MGG-stained; bone marrow aspirate smear: 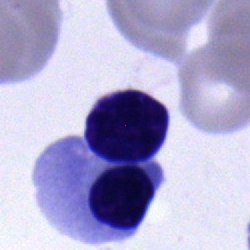Q: Identify the cell.
A: Lymphocyte.